Bone marrow smear.
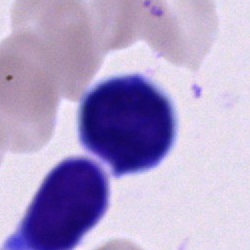 Q: What is shown here?
A: An unidentifiable cell.